Bone marrow aspirate smear
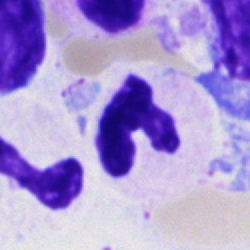Q: What is the morphological classification of this cell?
A: A polymorphonuclear neutrophil.